Bone marrow aspirate smear
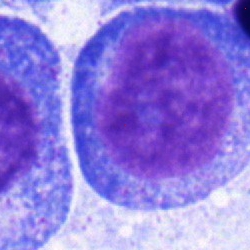
Q: What is shown here?
A: A progranulocyte.